Cell of interest centered in the field · bone marrow smear
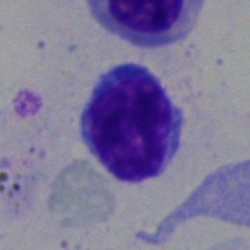
Morphology consistent with a lymphocyte.